Brightfield microscopy, 40× oil immersion · bone marrow aspirate smear
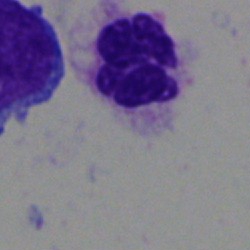 Q: What is shown here?
A: It is a polymorphonuclear neutrophil.